Bone marrow smear · 40× oil immersion · field centered on one cell
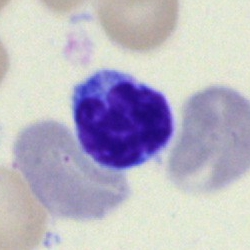
Cell — lymphocyte.